Brightfield microscopy, 40× oil immersion. Single-cell crop. Bone marrow smear — 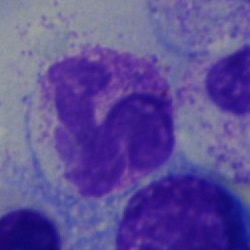
The morphological class is band-form neutrophil.